Bone marrow smear
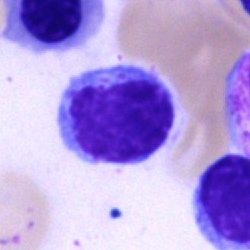

Q: What type of cell is this?
A: Lymphocyte.